Bone marrow smear:
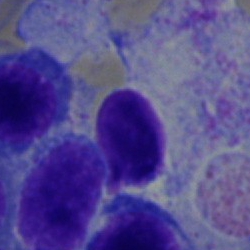
Impression — lymphocyte.